250×250. Bone marrow smear. Cropped around one cell: 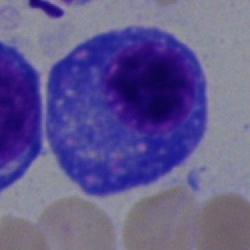

Classification: plasmacyte.